Bone marrow aspirate smear · field centered on one cell — 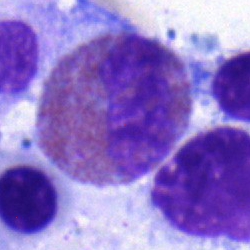

Q: Which cell type is shown here?
A: Eosinophilic granulocyte.